Pappenheim-stained · bone marrow smear: 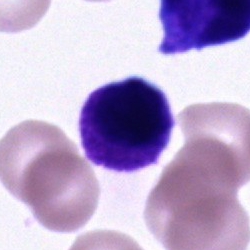 Q: What is the morphological classification of this cell?
A: This is an unidentifiable cell.